Bone marrow aspirate smear · cropped around one cell — 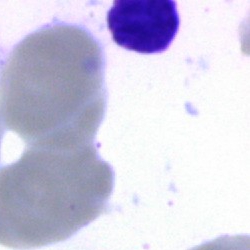Q: What is shown here?
A: An artefact.